Bone marrow smear — 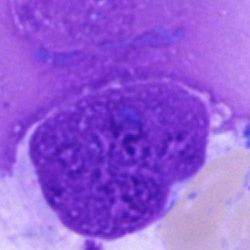

Impression → artefact.